MGG-stained. Bone marrow aspirate smear — 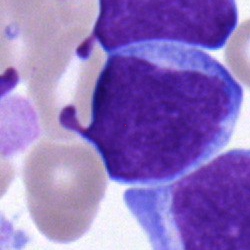 Q: What is the morphological classification of this cell?
A: Blast.